Bone marrow smear. Brightfield microscopy, 40× oil immersion.
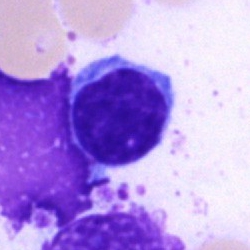
Classification = lymphocyte.